Image size 250×250. 40× oil immersion. Bone marrow aspirate smear:
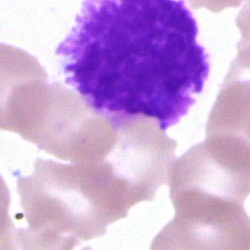
Artifact.